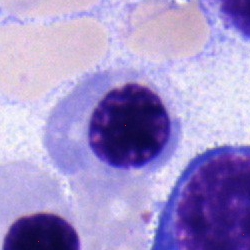

Q: Which cell type is shown here?
A: Nucleated red blood cell.